250×250; bone marrow aspirate smear; MGG-stained
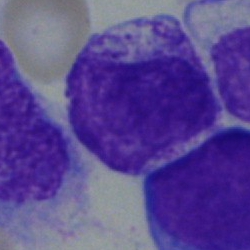
Cell = metamyelocyte.